Bone marrow smear:
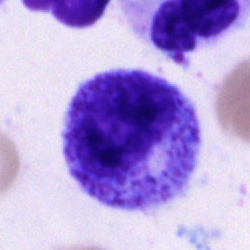Morphology — progranulocyte.